Bone marrow aspirate smear — 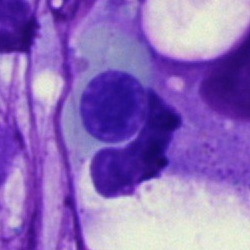Specimen: bone marrow aspirate smear.
Morphological class: nucleated red blood cell.